Bone marrow aspirate smear · field centered on one cell:
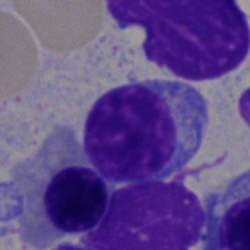

Q: Which cell type is shown here?
A: It is a lymphocyte.